Bone marrow smear:
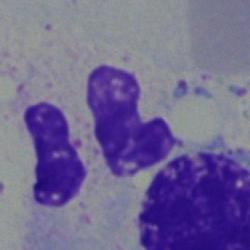Cell at the center identified as a segmented neutrophil.